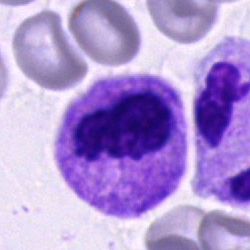
This is a segmented neutrophil.